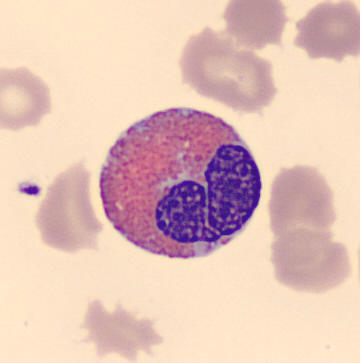Morphology consistent with an eosinophil.
May-Grünwald-Giemsa-stained. Peripheral blood smear. CellaVision DM96 digital cell image.